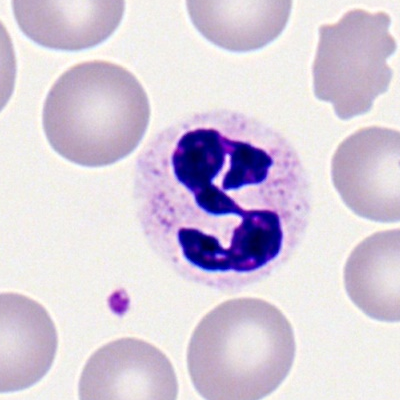Peripheral blood smear showing a polymorphonuclear neutrophil.